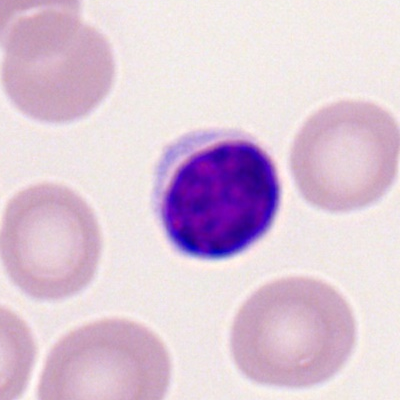
Q: What is shown here?
A: A lymphocyte.